Peripheral blood smear; cropped around one cell; CellaVision DM96.
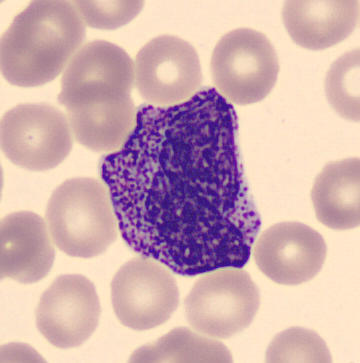Q: What cell is this?
A: This is a progranulocyte.